Peripheral blood smear. M8 digital microscope (Precipoint), 100× oil immersion — 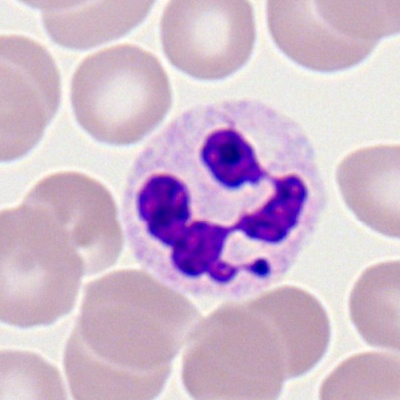

Morphology consistent with a neutrophil (segmented).